Bone marrow smear.
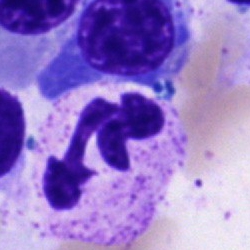
The cell shown is a polymorphonuclear neutrophil.